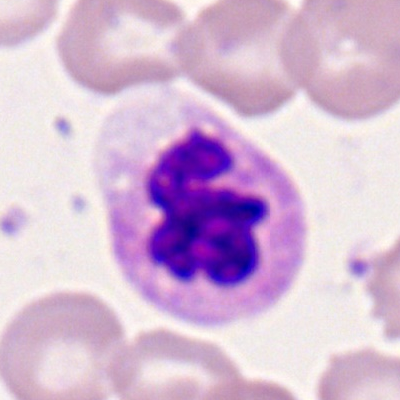Classification — segmented neutrophil.